Bone marrow smear; cell of interest centered in the field: 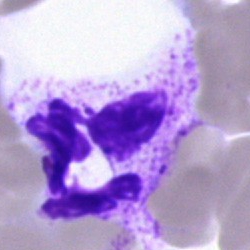The cell type is artefact.